Single-cell crop · bone marrow smear: 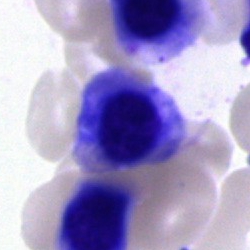
Nucleated red cell.